Bone marrow smear:
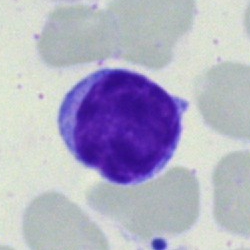

Lymphocyte.